Bone marrow smear. May-Grünwald-Giemsa stain — 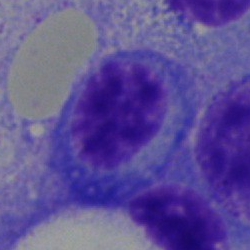 Q: What is shown here?
A: A plasma cell.